Peripheral blood film
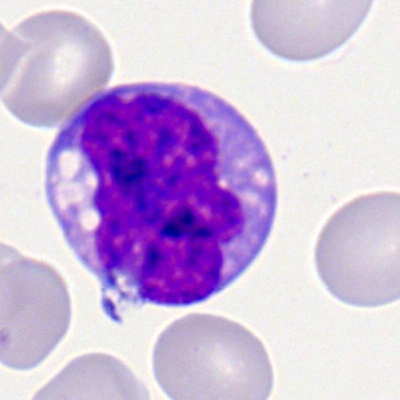Monocyte.